Bone marrow aspirate smear · 40× oil immersion:
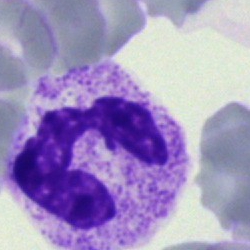 The classification is segmented neutrophil.